Bone marrow aspirate smear
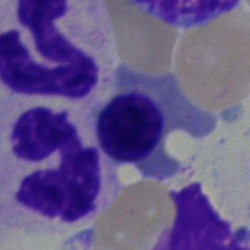 Impression → nucleated red cell.